Bone marrow aspirate smear · 250×250: 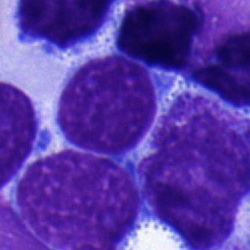

A lymphocyte.